Bone marrow aspirate smear. Brightfield microscopy, 40× oil immersion — 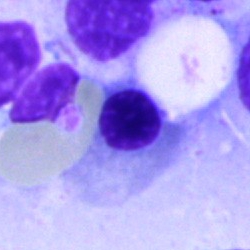Impression → normoblast.